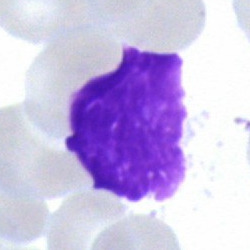Q: What cell is this?
A: A basket cell.